Cropped around one cell. Bone marrow aspirate smear. 250×250:
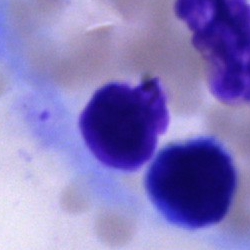 This is an artifact.